Bone marrow smear · cropped around one cell.
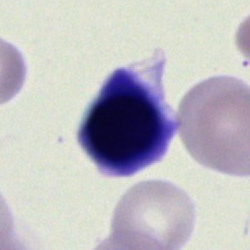 Morphology consistent with a normoblast.